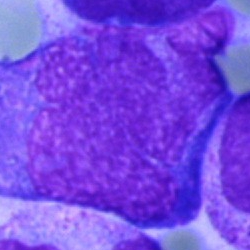 {"cell_type": "blast"}